Peripheral blood film: 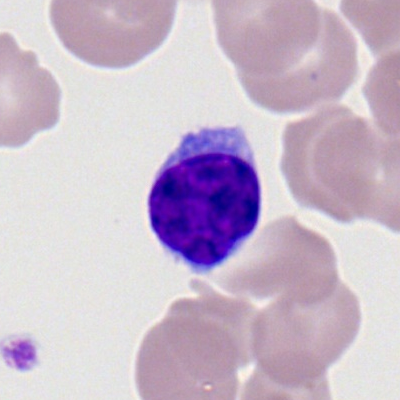Q: Identify the cell.
A: A lymphocyte.